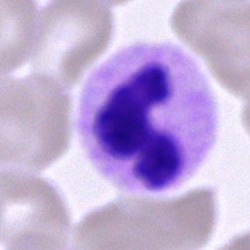
Q: What cell is this?
A: This is a neutrophil (segmented).